Bone marrow smear:
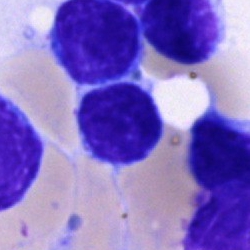
Classification = lymphocyte.